Bone marrow aspirate smear; image size 250×250 — 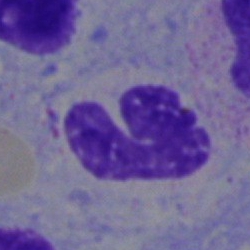
Q: What type of cell is this?
A: This is a neutrophil (segmented).